Bone marrow aspirate smear · field centered on one cell — 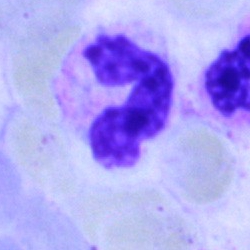
Classification = neutrophil (segmented).